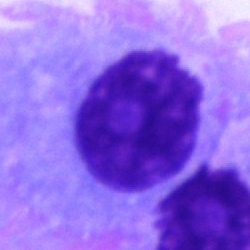 Cell type = plasma cell.